Bone marrow smear
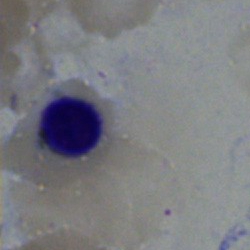

The morphological class is normoblast.